Bone marrow smear. 250×250. MGG-stained:
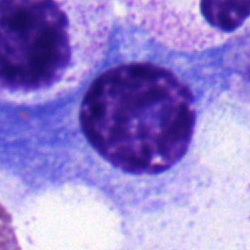

Classification — plasmacyte.